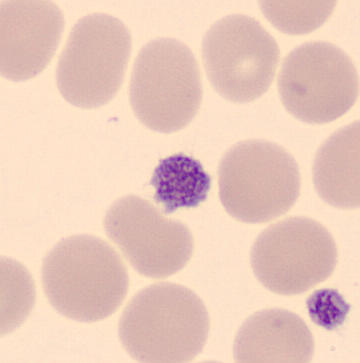Specimen: peripheral blood film.
Morphological class: thrombocyte.